Bone marrow aspirate smear:
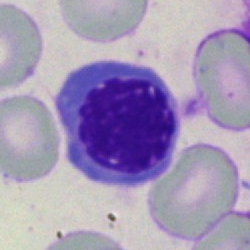
Nucleated red cell.